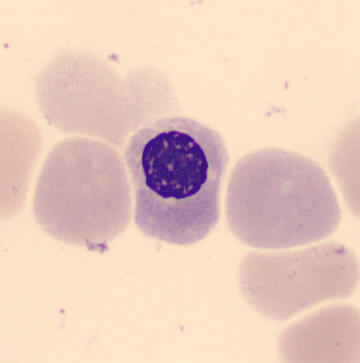

Specimen: peripheral blood smear.
Cell: nucleated red cell.
Lineage: erythroid.